MGG-stained. Bone marrow smear.
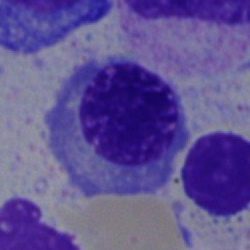 Cell type: normoblast.